Bone marrow smear:
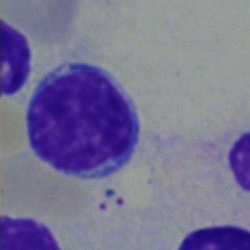 Q: Which cell type is shown here?
A: This is a lymphocyte.